Bone marrow aspirate smear
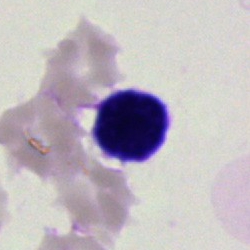
Cell at the center identified as an artefact.